Bone marrow aspirate smear:
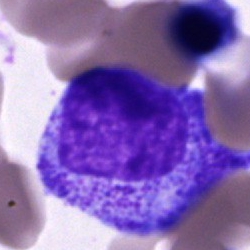 The morphological class is progranulocyte.